Bone marrow aspirate smear
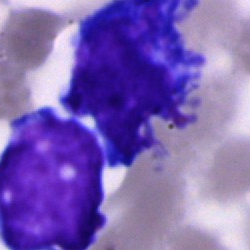

Morphology — blast.